Cropped around one cell. Peripheral blood film — 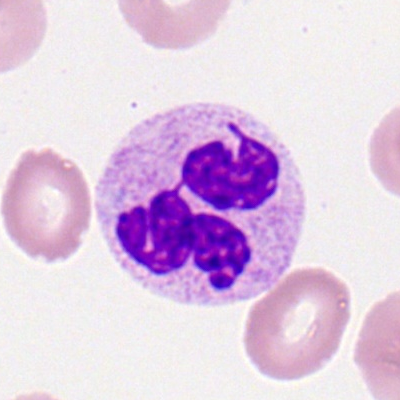This is a segmented neutrophil.